Bone marrow smear.
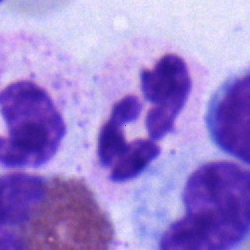 Specimen: bone marrow aspirate smear.
Morphological class: neutrophil (segmented).